Bone marrow aspirate smear. Field centered on one cell: 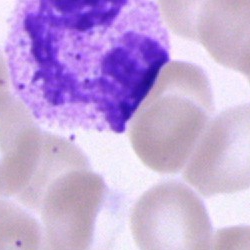

Q: What type of cell is this?
A: A segmented neutrophil.